Peripheral blood smear. CellaVision DM96 digital cell image. May-Grünwald-Giemsa-stained:
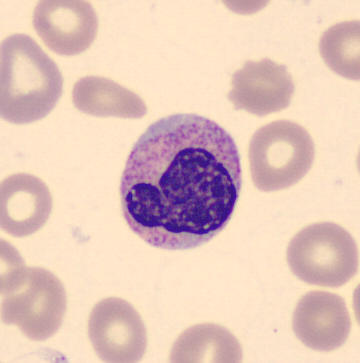Classification: metamyelocyte.